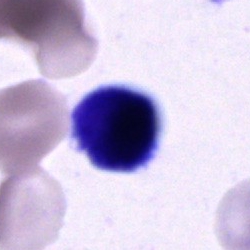Morphology — unidentifiable cell.